Bone marrow aspirate smear; MGG-stained — 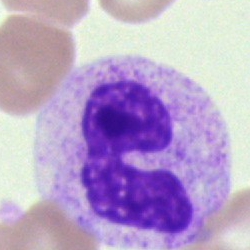Cell = polymorphonuclear neutrophil.